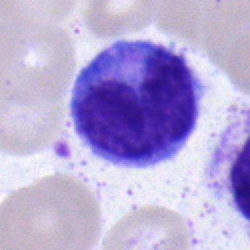

Single-cell crop from a bone marrow smear: monocyte.